Brightfield microscopy, 40× oil immersion · May-Grünwald-Giemsa/Pappenheim stain · bone marrow smear — 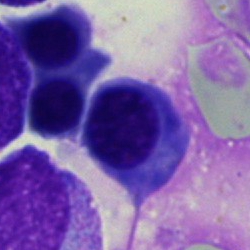

Morphology → nucleated red cell.